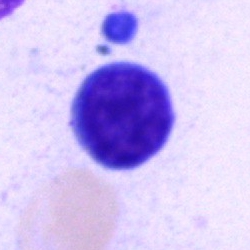
Specimen: bone marrow aspirate smear.
Morphological class: lymphocyte.
Lineage: lymphoid.